MGG-stained · 250 by 250 pixels · bone marrow aspirate smear: 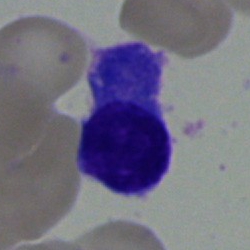

Impression → plasmacyte.